Peripheral blood film: 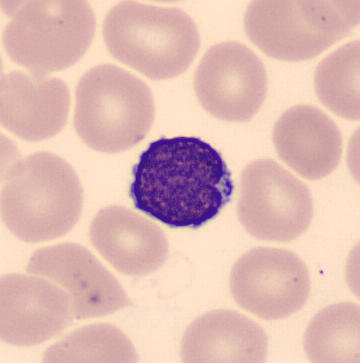
Morphological class: lymphocyte.